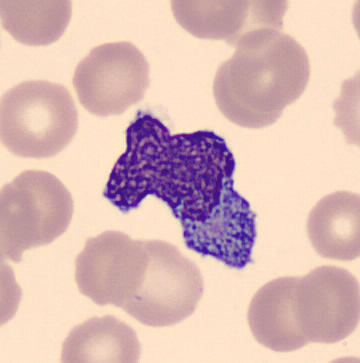 The cell type is monocyte.

Peripheral blood smear.